Bone marrow aspirate smear. 250×250 px. Field centered on one cell.
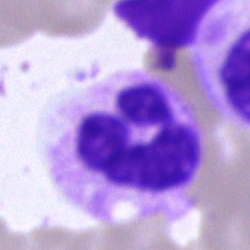

Cell type — polymorphonuclear neutrophil.